Bone marrow smear. Brightfield, 40× oil-immersion objective.
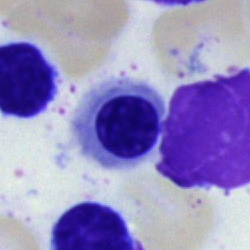 Morphology consistent with a nucleated red blood cell.